Cropped around one cell; bone marrow aspirate smear: 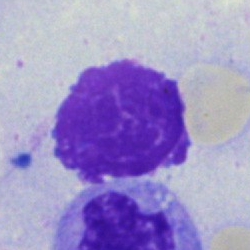 This is an artefact.